Bone marrow aspirate smear — 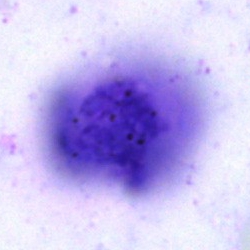

The cell shown is an artefact.